Cropped around one cell. Pappenheim-stained. Bone marrow smear.
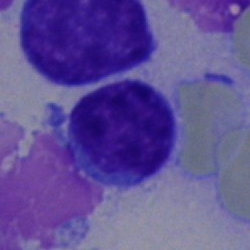Q: What is shown here?
A: Lymphocyte.